Bone marrow smear; single-cell crop; May-Grünwald-Giemsa/Pappenheim stain
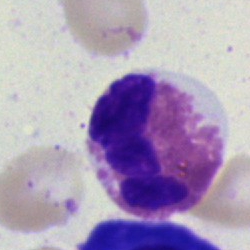
Morphology → eosinophilic granulocyte.